Pappenheim-stained · bone marrow smear · single-cell crop
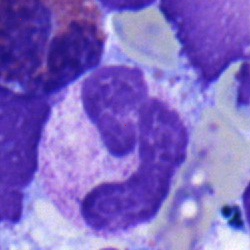A segmented neutrophil.